250 by 250 pixels; bone marrow aspirate smear; Pappenheim-stained: 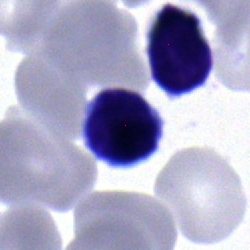Q: What cell is this?
A: A lymphocyte.